40× oil immersion · bone marrow smear · May-Grünwald-Giemsa/Pappenheim stain — 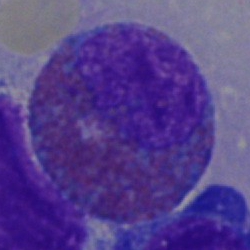

Cell type — eosinophilic granulocyte.